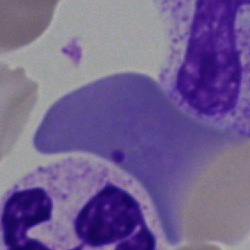 Morphology consistent with an artefact.